40× oil immersion. Bone marrow aspirate smear.
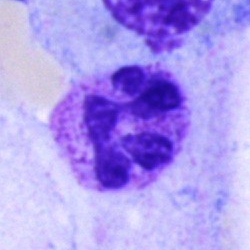

Specimen: bone marrow aspirate smear.
Cell: segmented neutrophil.
Lineage: myeloid.